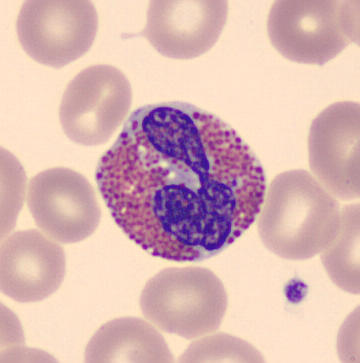 An eosinophilic granulocyte.

Acquisition: Cell of interest centered in the field. Peripheral blood film. May Grünwald-Giemsa stain.